Bone marrow aspirate smear — 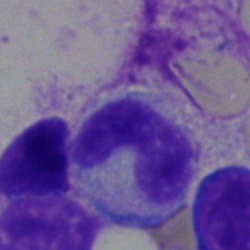

This is a band neutrophil.